Bone marrow smear: 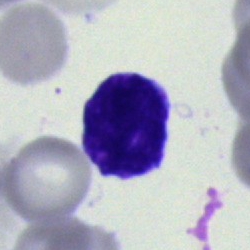A blast.